Bone marrow smear · cell of interest centered in the field:
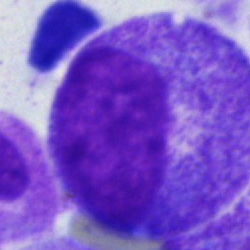Morphological class — progranulocyte.